Bone marrow smear
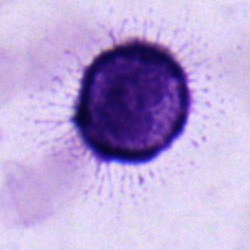Showing a lymphocyte.